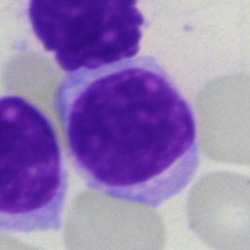

Impression — lymphocyte.